Bone marrow smear.
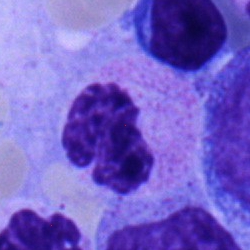

Impression — segmented neutrophil.